May-Grünwald-Giemsa/Pappenheim stain. Bone marrow aspirate smear: 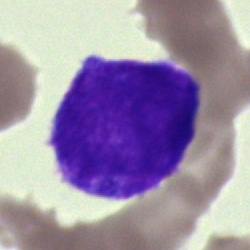 Specimen: bone marrow smear.
Morphological class: promyelocyte.